Peripheral blood film · 400×400: 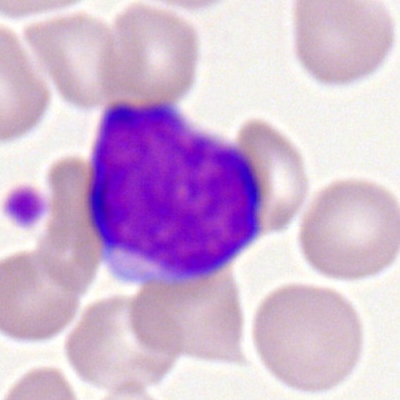 Specimen: peripheral blood film.
Cell: myeloid blast.
Lineage: myeloid.